Bone marrow smear · cell of interest centered in the field:
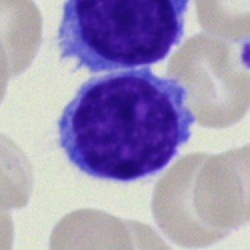

Impression → lymphocyte.